40× oil immersion; bone marrow smear:
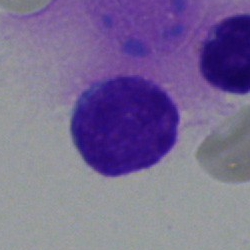Q: What is shown here?
A: A lymphocyte.